Bone marrow smear.
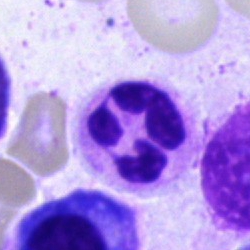
Impression → polymorphonuclear neutrophil.